Cropped around one cell. 250 by 250 pixels. Bone marrow aspirate smear:
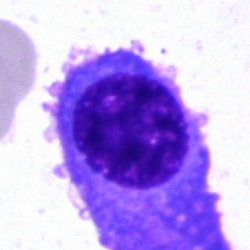 {"cell_type": "plasmacyte"}